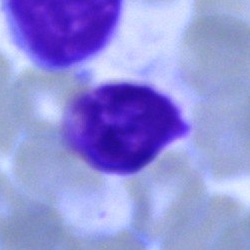 The cell is lymphocyte.